Bone marrow aspirate smear; single-cell crop
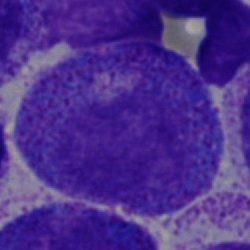Progranulocyte.